May-Grünwald-Giemsa stain. Bone marrow aspirate smear.
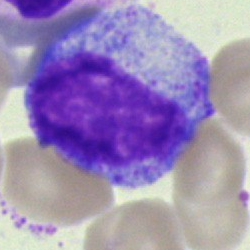 Morphology consistent with a myelocyte.